Bone marrow smear; field centered on one cell.
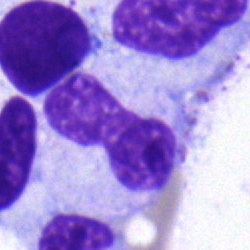

Specimen: bone marrow aspirate smear.
Classification: band neutrophil.